250 by 250 pixels; brightfield microscopy, 40× oil immersion; bone marrow smear.
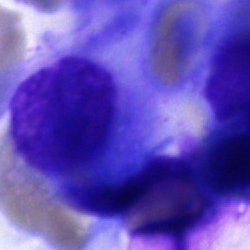

The classification is plasma cell.